Bone marrow smear
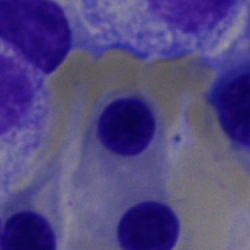{"cell_type": "nucleated red cell"}